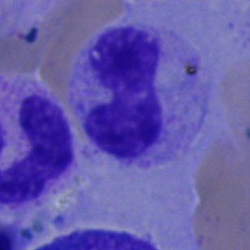 Specimen: bone marrow smear.
Classification: band-form neutrophil.
Lineage: myeloid.